Bone marrow smear:
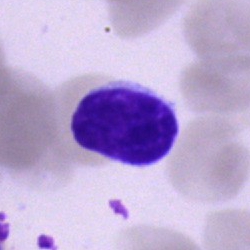
Morphology consistent with a lymphocyte.